May-Grünwald-Giemsa/Pappenheim stain · bone marrow smear.
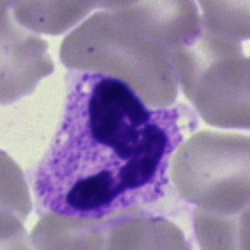
This is a polymorphonuclear neutrophil.